Peripheral blood film:
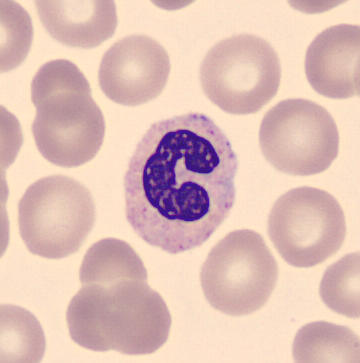

Q: What cell is this?
A: A stab cell.